40× objective, oil immersion · bone marrow aspirate smear: 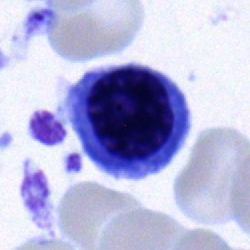

Morphology → erythroblast.